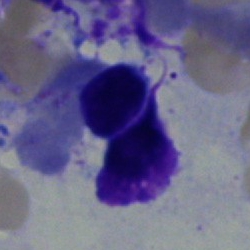Morphological class: nucleated red cell.